Bone marrow smear
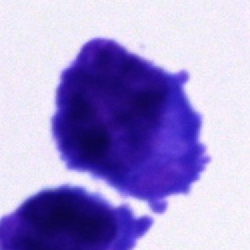
Showing an unidentifiable cell.